Bone marrow aspirate smear — 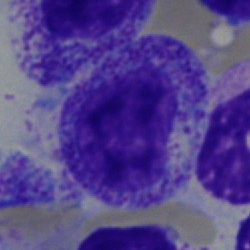
Cell type — myelocyte.